Bone marrow aspirate smear.
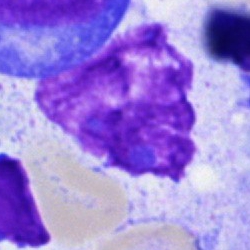 Specimen: bone marrow aspirate smear.
Morphological class: artefact.